Bone marrow aspirate smear — 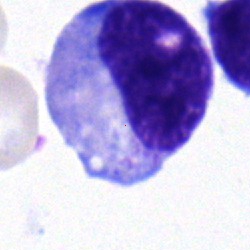
Cell type: promyelocyte.